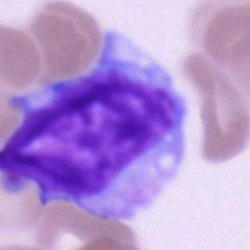
Q: Identify the cell.
A: It is a blast.